Bone marrow aspirate smear
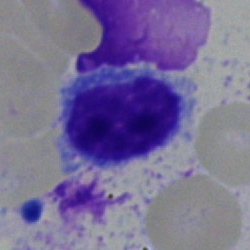 Impression — lymphocyte.